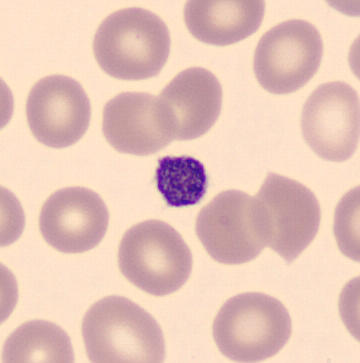 Morphological class = thrombocyte. Peripheral blood film.